Field centered on one cell; bone marrow smear; brightfield microscopy, 40× oil immersion.
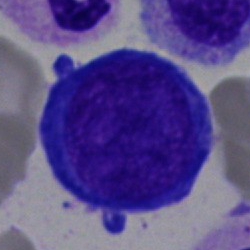
Showing an erythroblast.